Cropped around one cell · bone marrow aspirate smear:
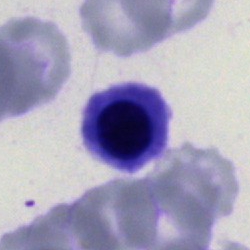
An erythroblast.